Bone marrow aspirate smear
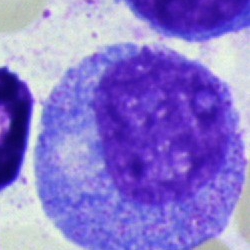
{"cell_type": "progranulocyte"}